Peripheral blood film · 400 by 400 pixels: 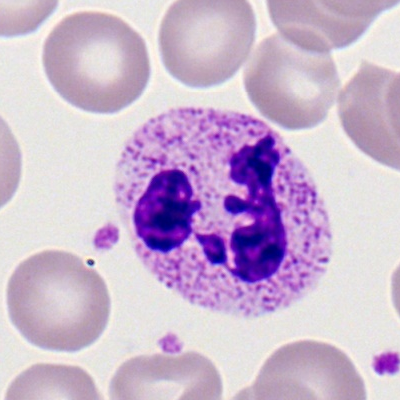The cell is neutrophil (segmented).